Bone marrow smear; 250×250 px — 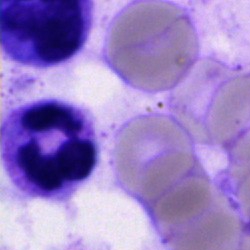
Polymorphonuclear neutrophil.